Bone marrow smear
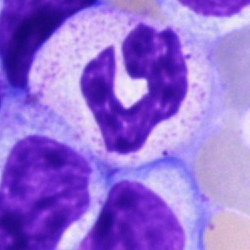

Classification — segmented neutrophil.